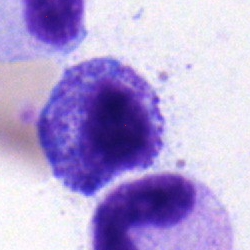Bone marrow aspirate smear, cell at the center — promyelocyte.